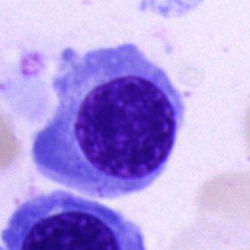
The morphological class is erythroblast.